250×250; MGG-stained; bone marrow smear:
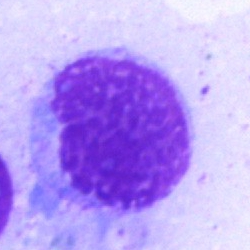 Cell at the center identified as an artifact.